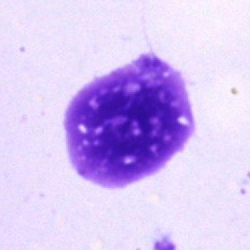
Classification: artifact.